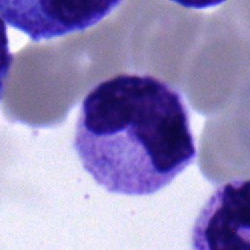

Single-cell crop from a bone marrow smear: neutrophil (band).